Bone marrow smear: 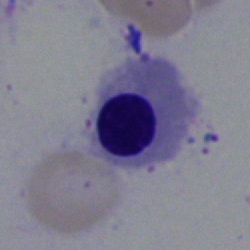
Classification — erythroblast.